Bone marrow aspirate smear.
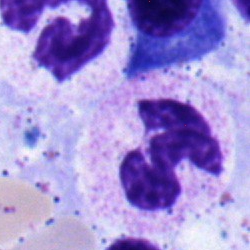
Morphology consistent with a segmented neutrophil.